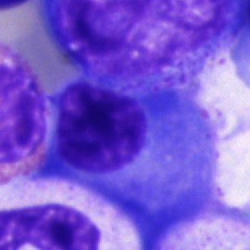

A plasmacyte.